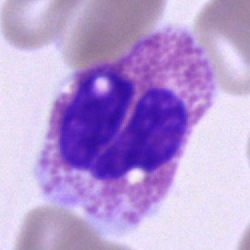

Bone marrow aspirate smear, cell at the center — eosinophil.